Bone marrow smear:
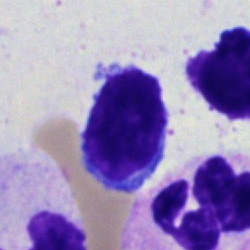

Classification = lymphocyte.